Bone marrow aspirate smear · brightfield microscopy, 40× oil immersion — 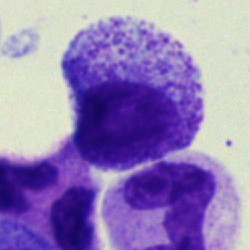Cell: progranulocyte.